Bone marrow aspirate smear · image size 250×250
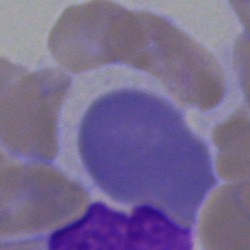 The cell shown is an artifact.